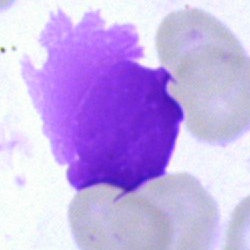
Morphology consistent with an artefact.